Peripheral blood film. 400×400: 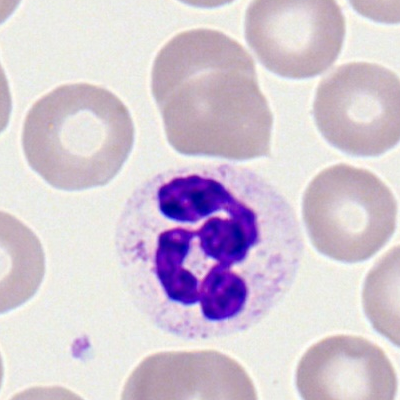 Cell at the center identified as a segmented neutrophil.